Bone marrow aspirate smear · 40× objective, oil immersion: 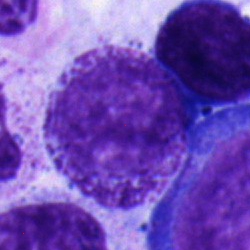
Showing a myelocyte.